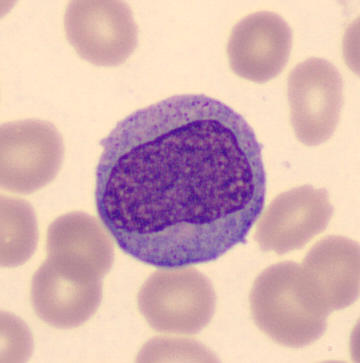 Cell type: monocyte.

Acquisition: Peripheral blood film.